Bone marrow aspirate smear — 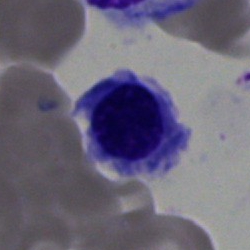 Cell — normoblast.